100× oil immersion. Peripheral blood smear. Image size 400×400: 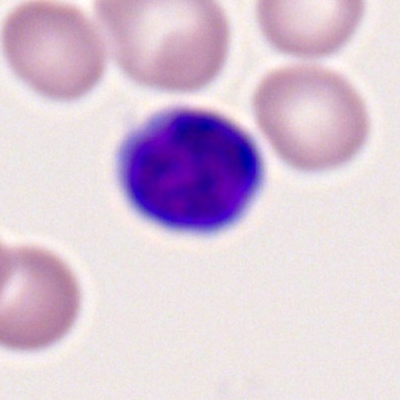

Morphological class: typical lymphocyte.